Bone marrow aspirate smear.
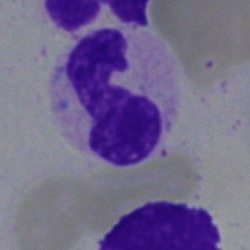
Cell at the center identified as a neutrophil (segmented).